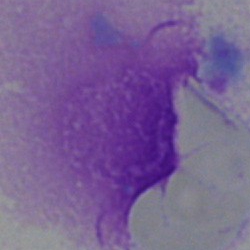Morphology consistent with an artifact.